Bone marrow aspirate smear.
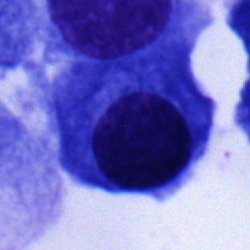
{"cell_type": "plasmacyte"}